May-Grünwald-Giemsa stain. Bone marrow aspirate smear.
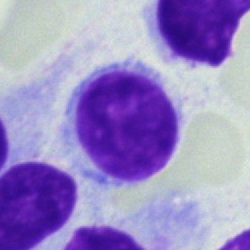

A lymphocyte.